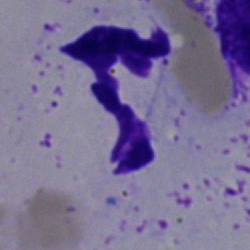

Cell type: neutrophil (segmented).